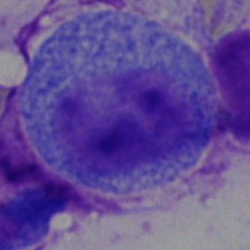Morphology → promyelocyte.